Peripheral blood smear:
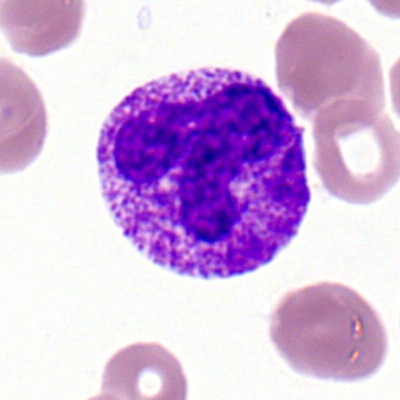 Showing a neutrophil (segmented).